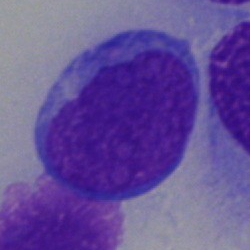 Specimen: bone marrow smear.
Cell type: blast.